Bone marrow aspirate smear: 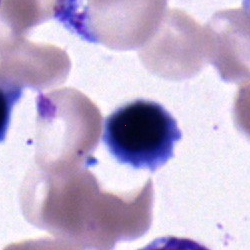 Classification: erythroblast.